Bone marrow smear — 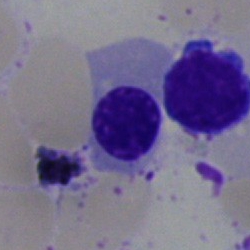 Specimen: bone marrow smear.
Cell: nucleated red blood cell.